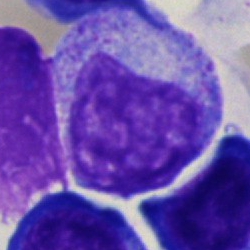

{"cell_type": "myelocyte"}